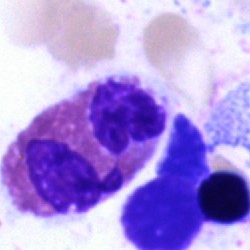 Eosinophil.